Bone marrow aspirate smear
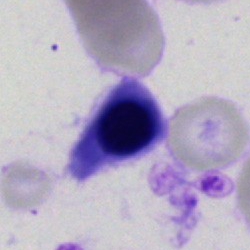
Showing a nucleated red blood cell.